Bone marrow smear
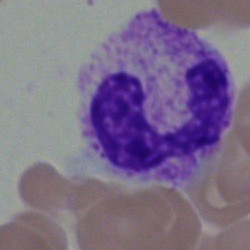

Specimen: bone marrow smear.
Cell type: neutrophil (segmented).
Lineage: myeloid.